Bone marrow aspirate smear
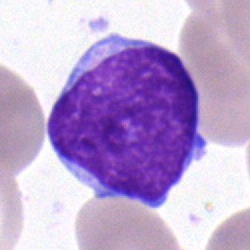

The cell shown is a blast.